Bone marrow smear.
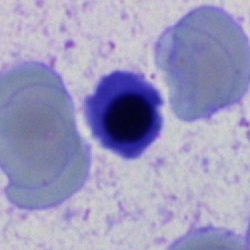
{"cell_type": "erythroblast"}